Bone marrow aspirate smear · 40× oil immersion · May-Grünwald-Giemsa stain: 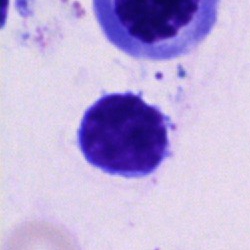Morphological class — lymphocyte.